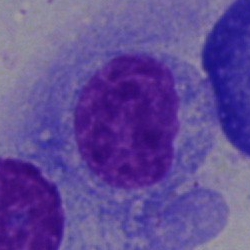
Q: What is shown here?
A: An artefact.